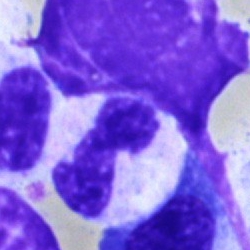 The cell is stab cell.